May-Grünwald-Giemsa/Pappenheim stain. 40× oil immersion. Bone marrow smear.
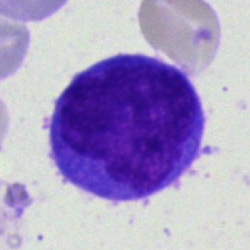 Cell at the center identified as a monocyte.